Bone marrow aspirate smear:
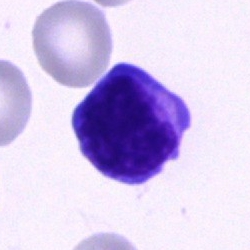 Specimen: bone marrow smear.
Morphological class: blast.